Cropped around one cell; brightfield microscopy, 40× oil immersion; bone marrow smear:
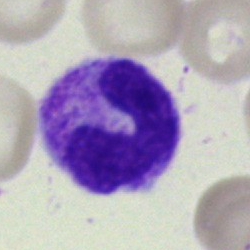
This is a band neutrophil.